250×250. Bone marrow smear. May-Grünwald-Giemsa/Pappenheim stain.
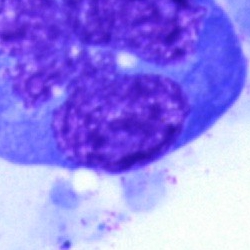

This is a monocyte.